May-Grünwald-Giemsa/Pappenheim stain; bone marrow smear — 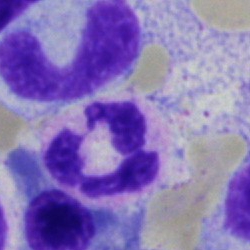

The classification is neutrophil (segmented).